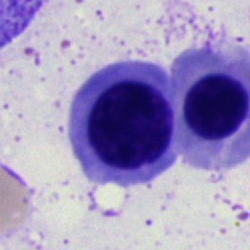An erythroblast on a bone marrow smear.